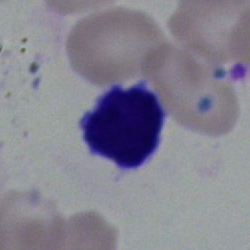

Morphology — lymphocyte.